Bone marrow smear. 250×250: 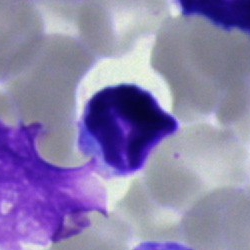
Q: What type of cell is this?
A: A lymphocyte.